Bone marrow aspirate smear · 250×250 px — 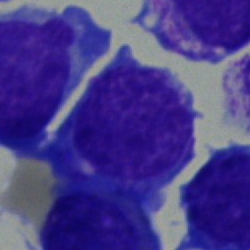 Cell: blast.